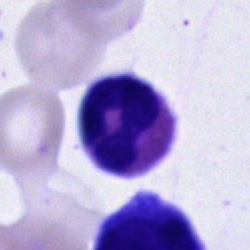
Q: What cell is this?
A: Eosinophilic granulocyte.